Brightfield, 40× oil-immersion objective; bone marrow smear; 250×250: 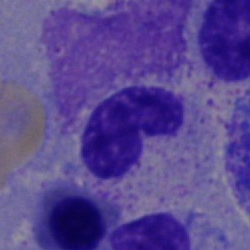

Cell at the center identified as a band neutrophil.